Bone marrow smear — 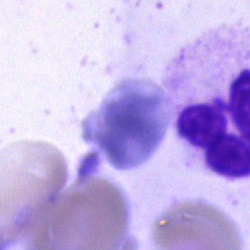

Q: Which cell type is shown here?
A: It is a segmented neutrophil.